250×250 px. Single-cell crop. Bone marrow aspirate smear
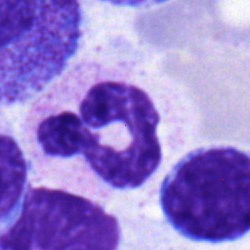 Showing a polymorphonuclear neutrophil.